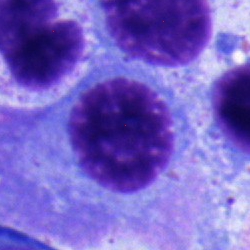 {"cell_type": "plasmacyte", "lineage": "lymphoid"}